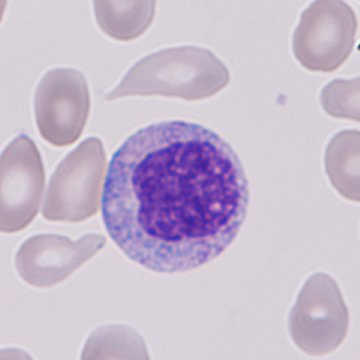

Peripheral blood smear showing a granulocyte precursor.